Field centered on one cell. Bone marrow smear — 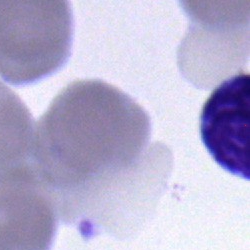 Cell at the center identified as a lymphocyte.